Field centered on one cell; 400×400 px; peripheral blood smear.
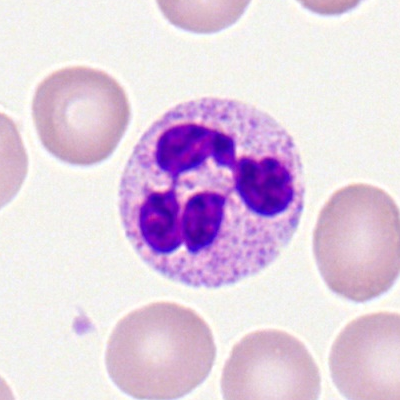 Classification = segmented neutrophil.